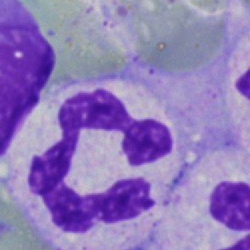 Showing a segmented neutrophil.